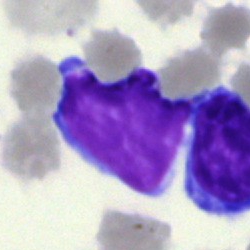Morphology → lymphocyte.